Peripheral blood smear: 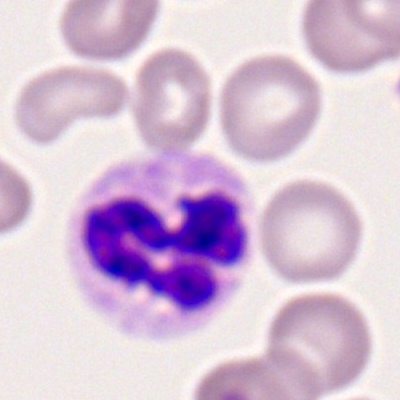 Cell — segmented neutrophil.